Pappenheim-stained · bone marrow smear · field centered on one cell.
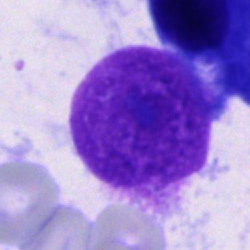
{"cell_type": "other cell"}